Bone marrow smear; MGG-stained: 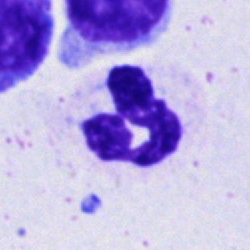 The classification is polymorphonuclear neutrophil.